Bone marrow smear
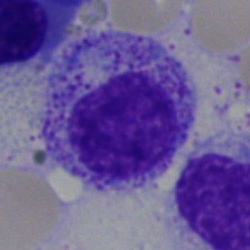
Morphology — myelocyte.